Bone marrow smear:
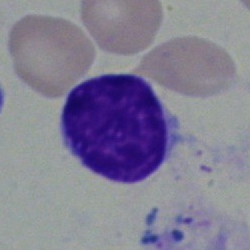
Classification: lymphocyte.